Bone marrow smear
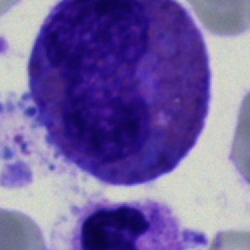

Impression → eosinophilic granulocyte.